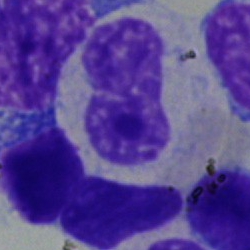
Cell: band-form neutrophil.